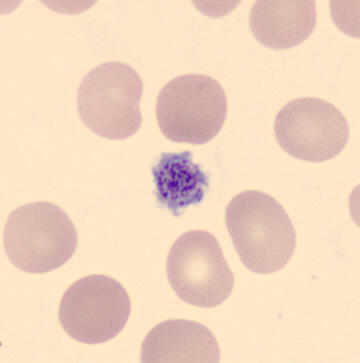 A platelet (thrombocyte).